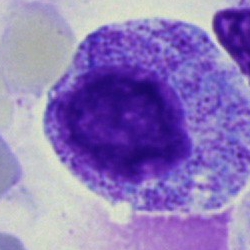

A myelocyte on a bone marrow smear.